Brightfield microscopy, 40× oil immersion. Bone marrow aspirate smear:
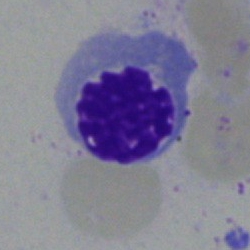This is a nucleated red blood cell.